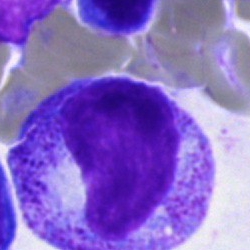

Morphological class = progranulocyte.